May-Grünwald-Giemsa stain. Bone marrow smear.
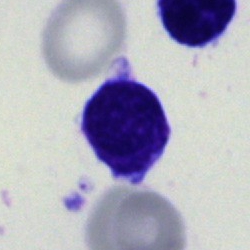Specimen: bone marrow aspirate smear.
Cell: blast.